Bone marrow smear: 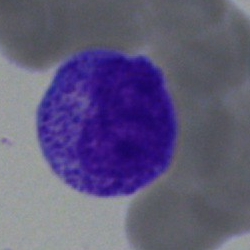 Cell: promyelocyte.